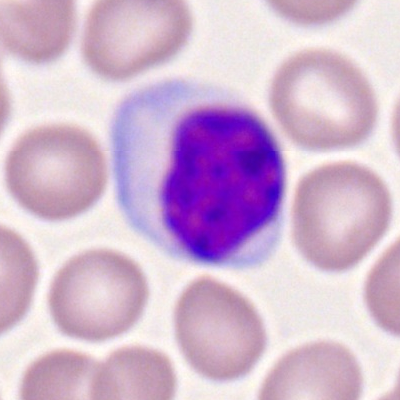 Q: Identify the cell.
A: This is a typical lymphocyte.